400×400 px · peripheral blood film — 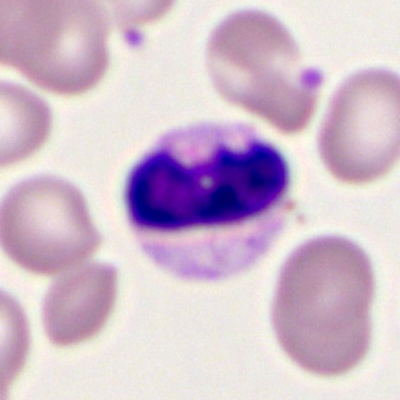
Showing a neutrophil (segmented).